Bone marrow aspirate smear.
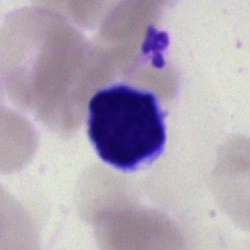 Cell type: lymphocyte.